Bone marrow smear — 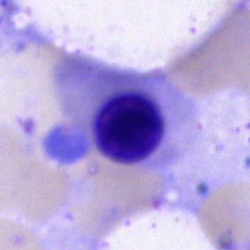 Cell = erythroblast.